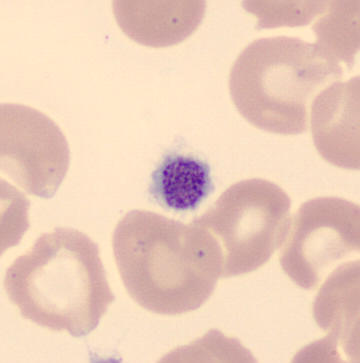

Specimen: peripheral blood smear.
Cell type: thrombocyte.